Peripheral blood smear:
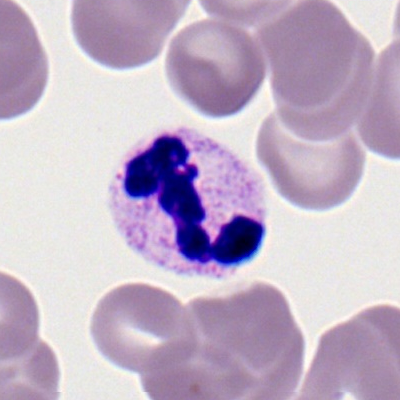

Impression → segmented neutrophil.